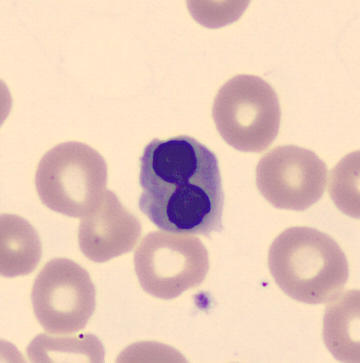 A nucleated red blood cell on a peripheral blood smear.